Bone marrow smear · Pappenheim-stained:
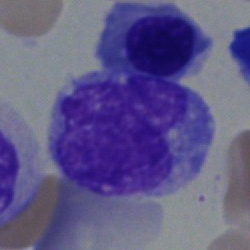 {"cell_type": "monocyte", "lineage": "myeloid"}